40× oil immersion · MGG-stained · bone marrow aspirate smear:
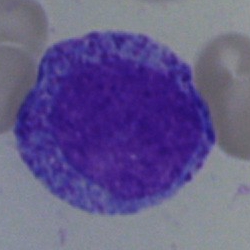

The cell shown is a progranulocyte.